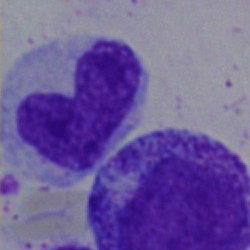Morphological class: band-form neutrophil.